40× oil immersion · bone marrow aspirate smear — 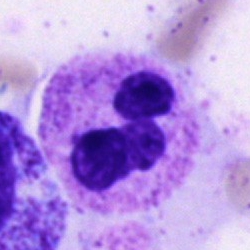Morphology — polymorphonuclear neutrophil.